Image size 250×250; bone marrow smear — 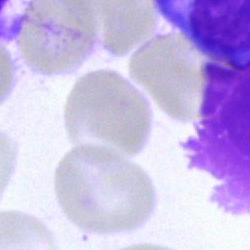 Q: What is shown here?
A: This is an artifact.